Bone marrow smear.
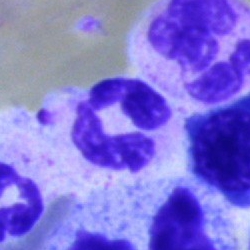 Q: Identify the cell.
A: It is a neutrophil (segmented).